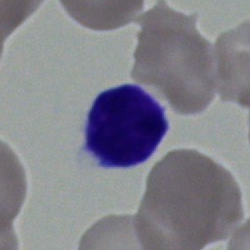
{"cell_type": "lymphocyte", "lineage": "lymphoid"}